Bone marrow aspirate smear.
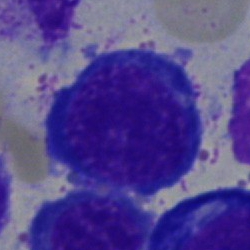
Specimen: bone marrow smear.
Cell: erythroblast.
Lineage: erythroid.